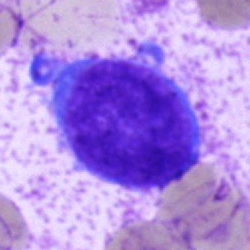

Cell type: blast.